Bone marrow aspirate smear. MGG-stained — 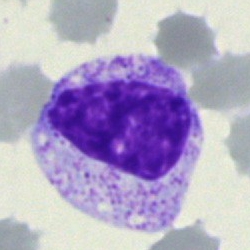 Q: What type of cell is this?
A: This is a metamyelocyte.